Bone marrow smear: 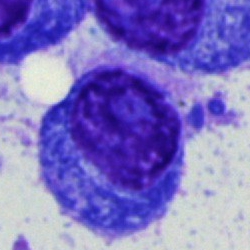 The cell type is plasma cell.